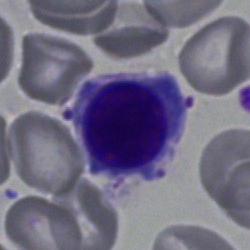
Specimen: bone marrow smear.
Cell: erythroblast.